Pappenheim-stained; bone marrow smear:
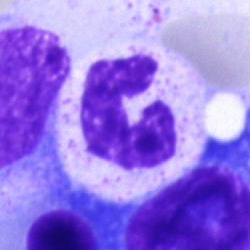Showing a neutrophil (segmented).